MGG-stained · cropped around one cell · bone marrow aspirate smear: 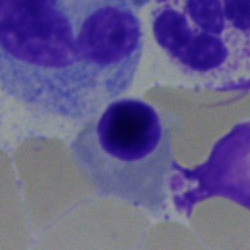
This is a nucleated red blood cell.